Bone marrow smear — 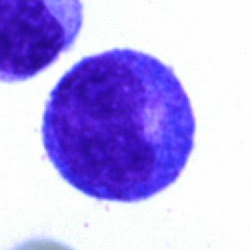 Promyelocyte.